250×250; bone marrow aspirate smear: 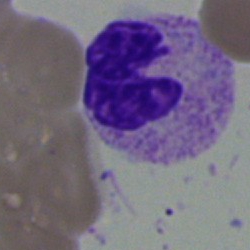

Stab cell.